Bone marrow aspirate smear — 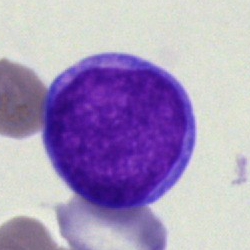 Morphological class: blast cell.